Bone marrow smear: 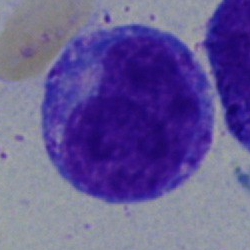 Q: What type of cell is this?
A: A promyelocyte.